250 by 250 pixels. Bone marrow smear
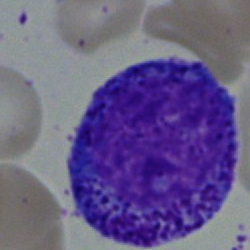{"cell_type": "promyelocyte", "lineage": "myeloid"}